Cell of interest centered in the field · May-Grünwald-Giemsa/Pappenheim stain · bone marrow aspirate smear.
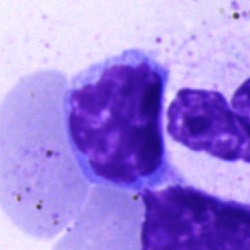 Specimen: bone marrow smear.
Cell: lymphocyte.
Lineage: lymphoid.